Bone marrow aspirate smear
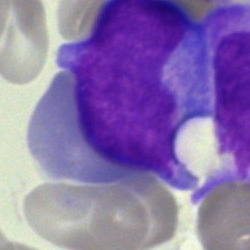 Q: Which cell type is shown here?
A: Blast cell.